Bone marrow aspirate smear · 250×250: 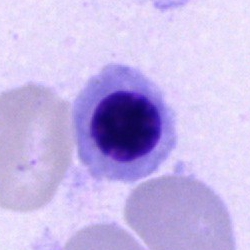Specimen: bone marrow aspirate smear.
Cell: nucleated red blood cell.